Bone marrow aspirate smear.
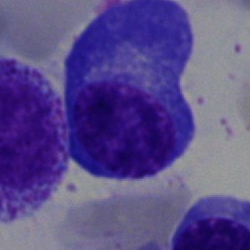
Specimen: bone marrow smear.
Morphological class: plasma cell.